250×250. 40× objective, oil immersion. Bone marrow smear.
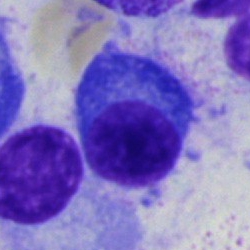Specimen: bone marrow aspirate smear.
Cell type: plasmacyte.
Lineage: lymphoid.